Bone marrow smear:
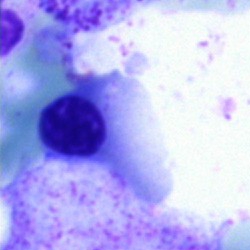 {"cell_type": "nucleated red blood cell", "lineage": "erythroid"}